Peripheral blood smear.
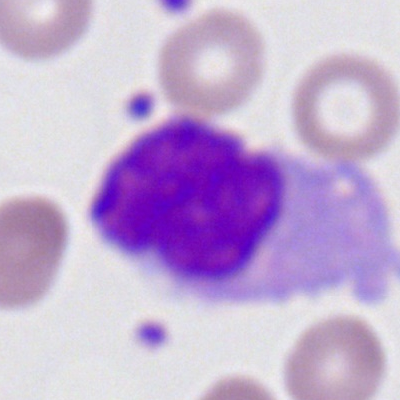Q: What is the morphological classification of this cell?
A: A monocyte.